Bone marrow smear: 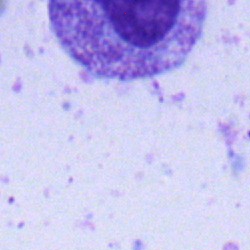
A metamyelocyte.